Bone marrow aspirate smear — 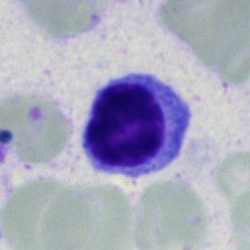
Classification — lymphocyte.